Pappenheim-stained · 40× objective, oil immersion · bone marrow smear:
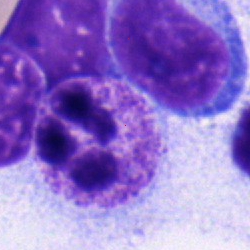
This is a neutrophil (segmented).